Bone marrow aspirate smear:
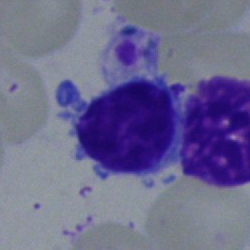

Morphological class — lymphocyte.